Bone marrow smear. Image size 250×250. Brightfield, 40× oil-immersion objective — 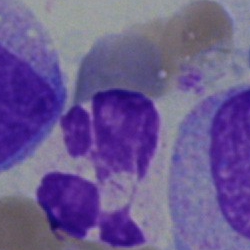

Neutrophil (segmented).